Single-cell crop; peripheral blood smear:
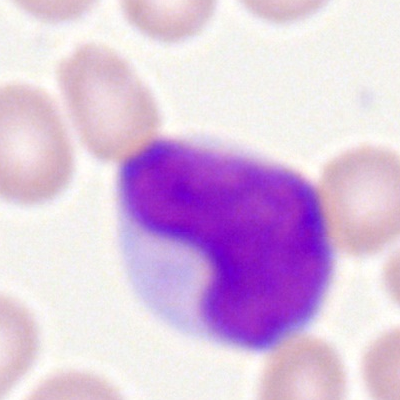 Specimen: peripheral blood smear.
Cell type: myeloblast.